40× objective, oil immersion · bone marrow aspirate smear — 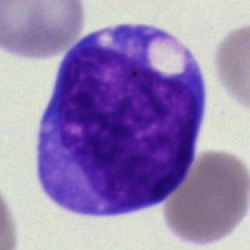
Specimen: bone marrow smear.
Cell: blast cell.